Bone marrow aspirate smear — 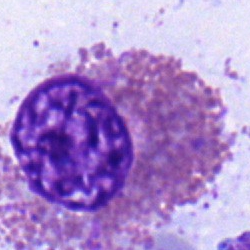

The morphological class is eosinophilic granulocyte.